Bone marrow smear. 250 by 250 pixels:
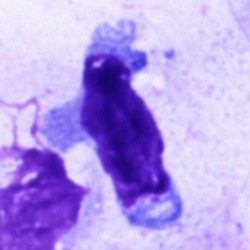 Showing a lymphocyte.